Bone marrow smear.
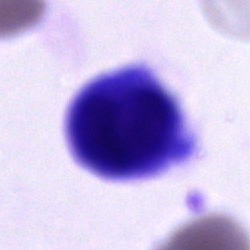 Q: What is the morphological classification of this cell?
A: It is an unidentifiable cell.